Brightfield, 100× oil-immersion objective · Romanowsky-type stain · peripheral blood smear:
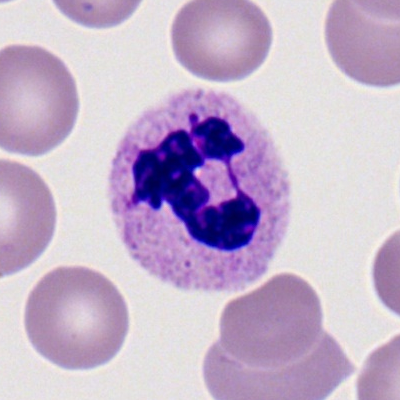
The cell is segmented neutrophil.